Bone marrow aspirate smear.
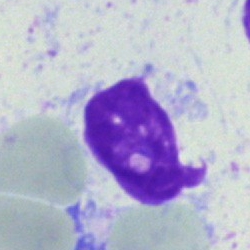
Morphology — artefact.